40× objective, oil immersion. Bone marrow smear. Field centered on one cell:
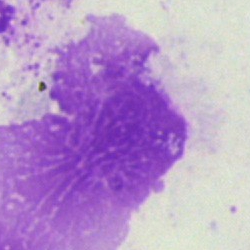 {"cell_type": "artifact"}